MGG-stained; bone marrow aspirate smear:
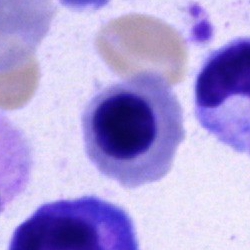Morphology consistent with a normoblast.